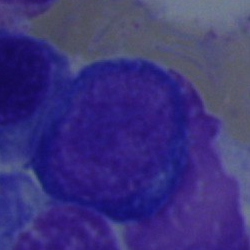 Cell at the center identified as a pronormoblast.